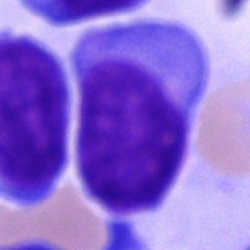
Showing a blast cell.